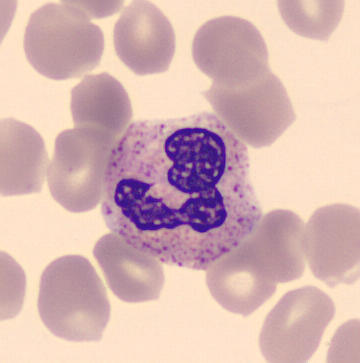
Acquisition: Peripheral blood smear.
Q: What is this?
A: Segmented neutrophil.